Bone marrow aspirate smear: 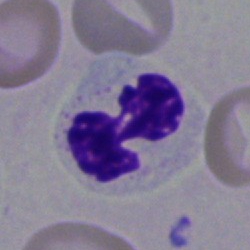 The cell shown is a segmented neutrophil.